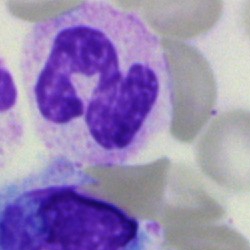
The cell shown is a polymorphonuclear neutrophil.